Bone marrow aspirate smear — 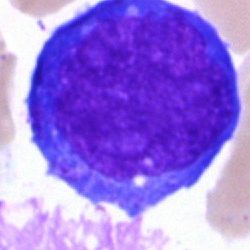 Morphology consistent with a nucleated red blood cell.